Bone marrow smear — 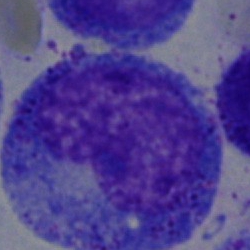The cell shown is a promyelocyte.